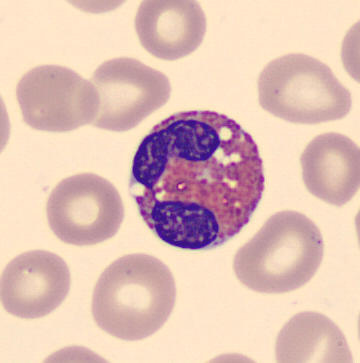 Image: Peripheral blood smear. Morphology consistent with an eosinophilic granulocyte.